Bone marrow aspirate smear. Brightfield microscopy, 40× oil immersion. Single-cell crop:
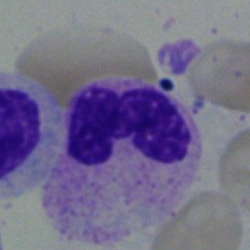 Q: What cell is this?
A: It is a stab cell.